Peripheral blood smear. 360×363. MGG-stained: 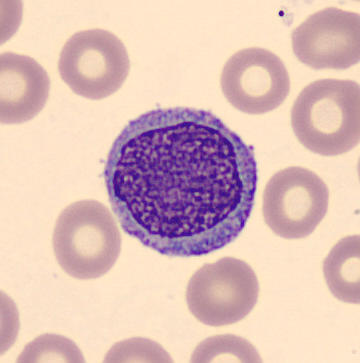 The classification is monocyte.